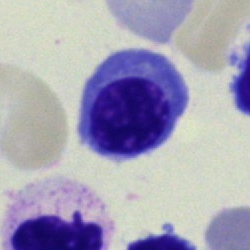

Q: Which cell type is shown here?
A: This is an erythroblast.